Bone marrow aspirate smear. Field centered on one cell. Brightfield microscopy, 40× oil immersion — 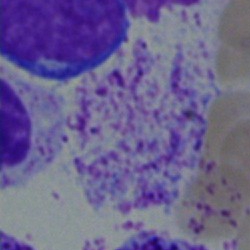 Cell = artifact.